Bone marrow aspirate smear · 250×250 px
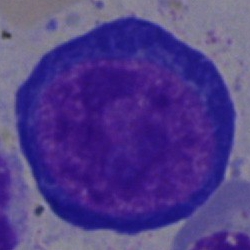Classification = proerythroblast.